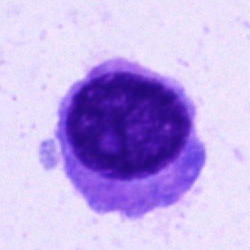
Plasma cell.